Bone marrow smear: 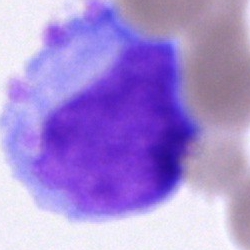Morphology consistent with a blast.